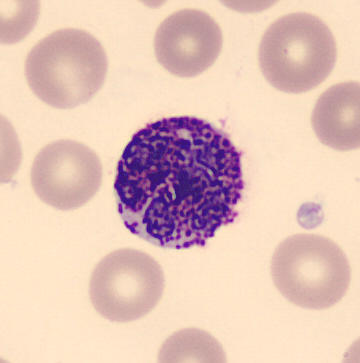
The cell shown is a basophilic granulocyte.

May-Grünwald-Giemsa-stained · peripheral blood film · image size 360×363.